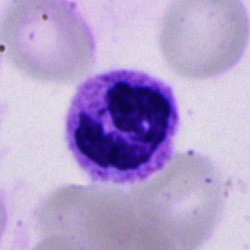
Specimen: bone marrow aspirate smear.
Cell: polymorphonuclear neutrophil.
Lineage: myeloid.